Bone marrow aspirate smear:
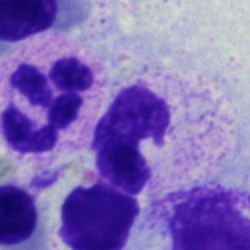 The cell shown is a segmented neutrophil.